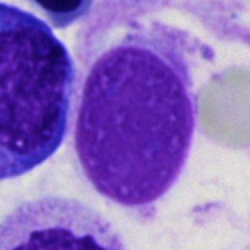
Specimen: bone marrow aspirate smear.
Cell: artefact.